Bone marrow aspirate smear:
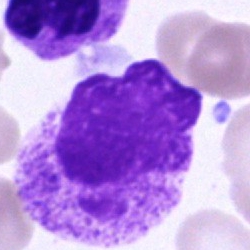
Specimen: bone marrow smear.
Cell: artefact.